Bone marrow aspirate smear.
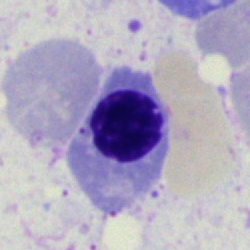

Specimen: bone marrow aspirate smear.
Classification: nucleated red blood cell.
Lineage: erythroid.